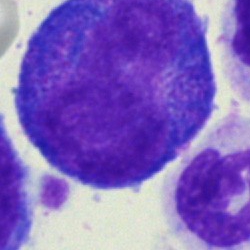

Cell type — progranulocyte.